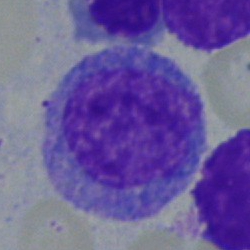 This is a monocyte.